Bone marrow smear: 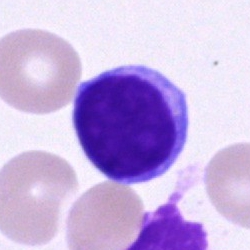Morphological class — lymphocyte.